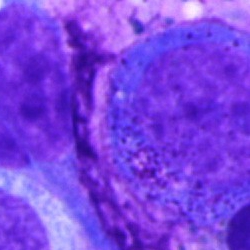

The cell shown is a progranulocyte.